Peripheral blood film. 400×400 px:
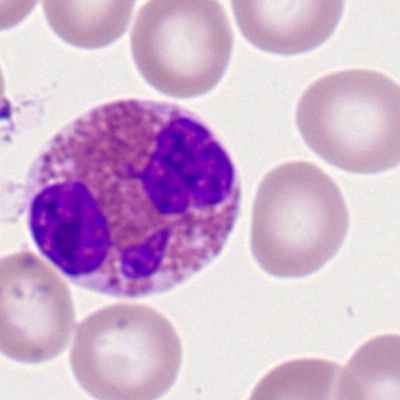Morphological class: eosinophil.